40× objective, oil immersion; bone marrow smear.
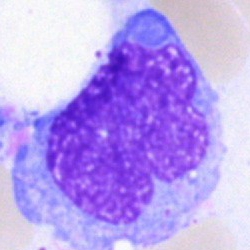
A blast.